Bone marrow smear:
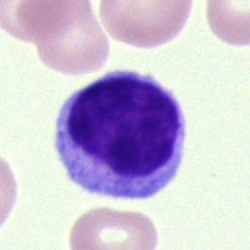

Q: What is shown here?
A: This is a lymphocyte.